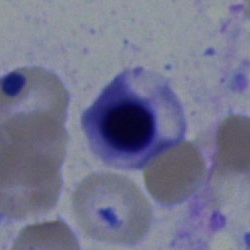An erythroblast on a bone marrow smear.